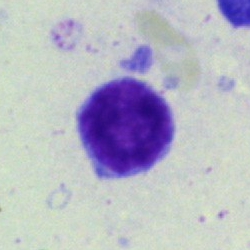 Cell type: lymphocyte.